Bone marrow smear. 40× oil immersion — 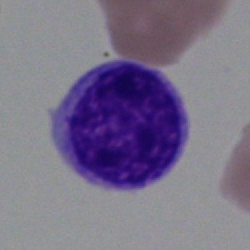 Cell — blast cell.